Field centered on one cell · bone marrow smear — 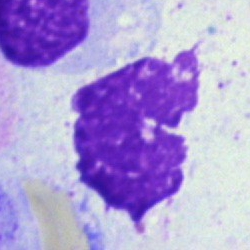Q: What is shown here?
A: Artifact.